Bone marrow smear: 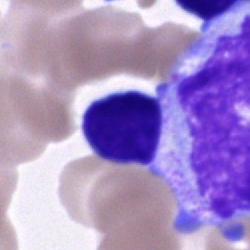

Unidentifiable cell.